Bone marrow aspirate smear.
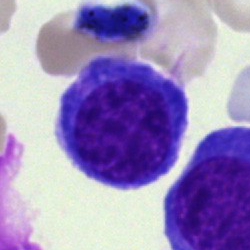 Morphology — erythroblast.